Bone marrow aspirate smear: 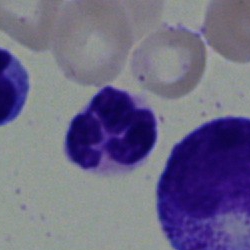{"cell_type": "segmented neutrophil", "lineage": "myeloid"}